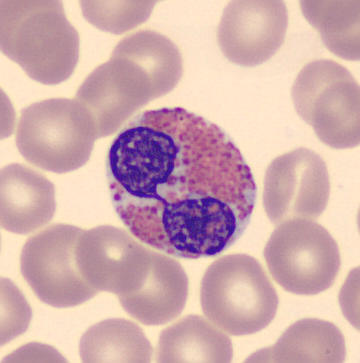 Cell type = eosinophil.
Preparation: Peripheral blood smear. Single-cell crop.